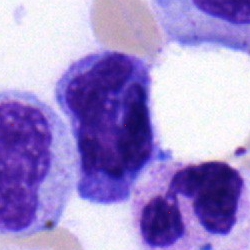The morphological class is monocyte.